May-Grünwald-Giemsa stain · image size 250×250 · bone marrow smear.
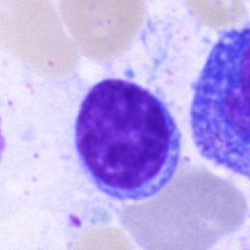
This is a lymphocyte.